Peripheral blood smear:
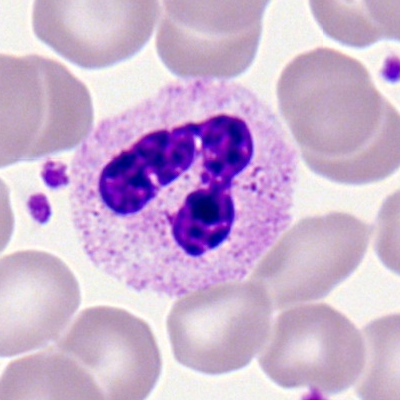Classification = neutrophil (segmented).